Bone marrow smear — 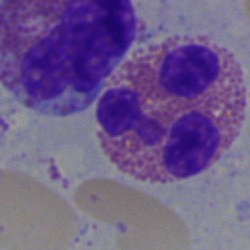 Specimen: bone marrow aspirate smear.
Classification: eosinophil.
Lineage: myeloid.